40× objective, oil immersion. Bone marrow aspirate smear. MGG-stained — 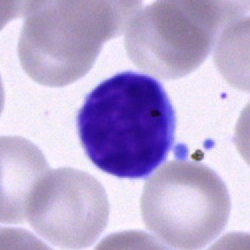
The classification is lymphocyte.